40× objective, oil immersion; bone marrow smear:
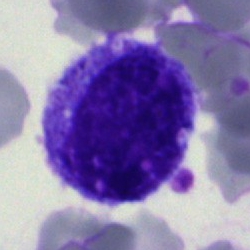

Q: What is shown here?
A: A promyelocyte.